Brightfield, 40× oil-immersion objective · bone marrow aspirate smear
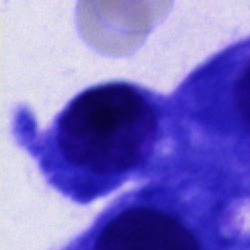

Cell: other cell type.